Field centered on one cell. Bone marrow aspirate smear — 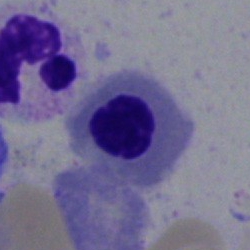The cell is nucleated red blood cell.